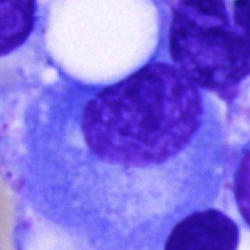 Showing a plasma cell.